Single-cell crop · peripheral blood smear · M8 digital microscope (Precipoint), 100× oil immersion: 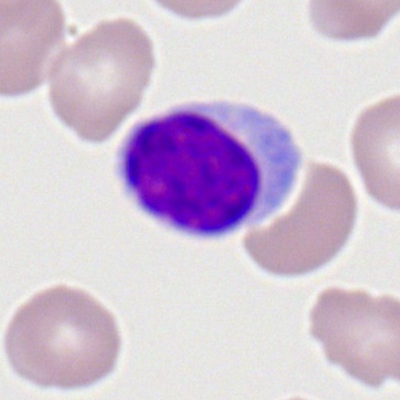 Morphology — typical lymphocyte.